Bone marrow aspirate smear:
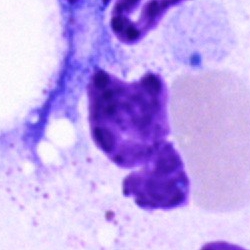
Morphology consistent with an artefact.